Peripheral blood film — 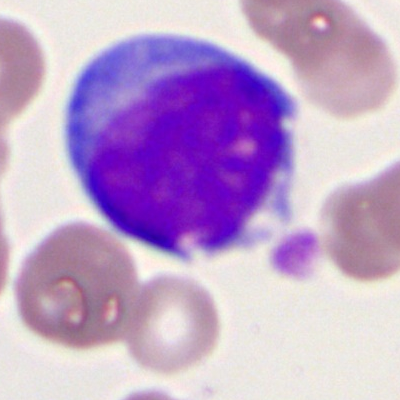
This is a myeloid blast.